Bone marrow smear
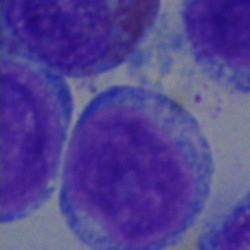
Blast cell.